Image size 250×250; bone marrow aspirate smear; 40× objective, oil immersion
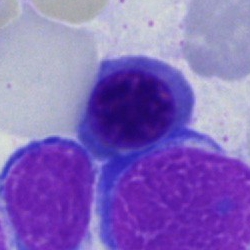Q: What is shown here?
A: This is an erythroblast.